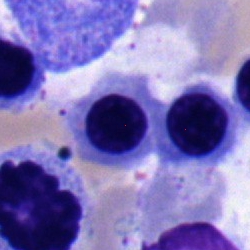
Morphology consistent with a normoblast.